Bone marrow aspirate smear:
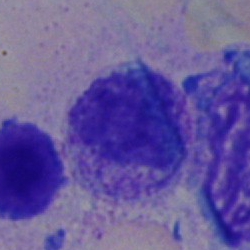Morphology consistent with an eosinophilic granulocyte.